40× oil immersion · bone marrow smear
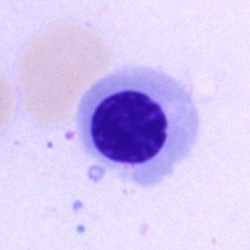 Q: What type of cell is this?
A: It is an erythroblast.